40× objective, oil immersion; bone marrow aspirate smear.
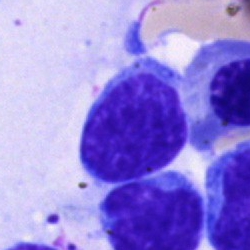The cell shown is a lymphocyte.